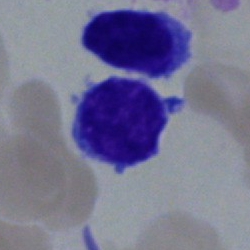

Cell type — lymphocyte.